Cropped around one cell · bone marrow aspirate smear
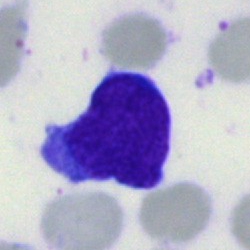

Blast.